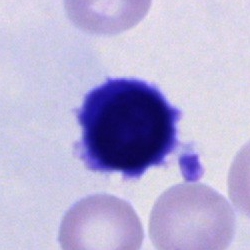 Showing an unidentifiable cell.